40× oil immersion; May-Grünwald-Giemsa/Pappenheim stain; bone marrow smear: 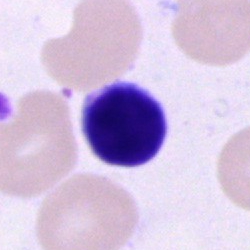
This is a lymphocyte.